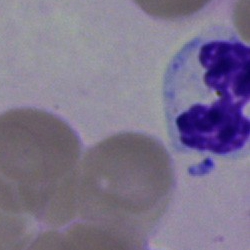 Specimen: bone marrow smear.
Cell: neutrophil (segmented).
Lineage: myeloid.